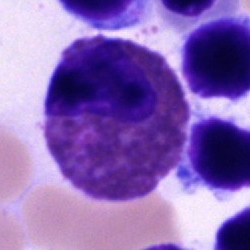 Classification: eosinophilic granulocyte.